100× oil immersion; peripheral blood smear
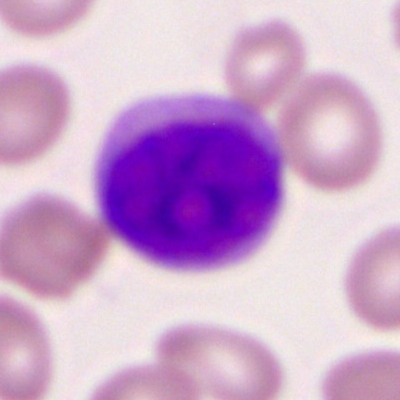{"cell_type": "myeloblast", "lineage": "myeloid"}